May-Grünwald-Giemsa stain. Bone marrow aspirate smear.
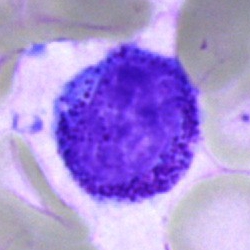

This is a promyelocyte.